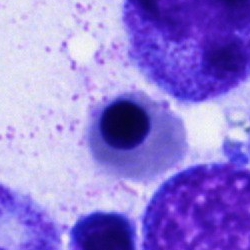
A nucleated red blood cell.